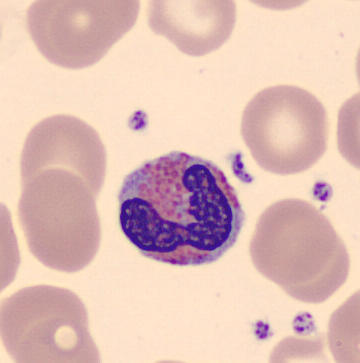Specimen: peripheral blood smear.
Cell: eosinophilic granulocyte. May-Grünwald-Giemsa-stained.